May-Grünwald-Giemsa stain. Bone marrow smear.
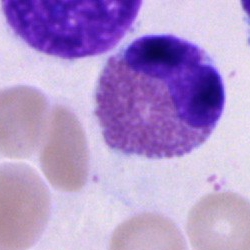
Morphological class — eosinophil.